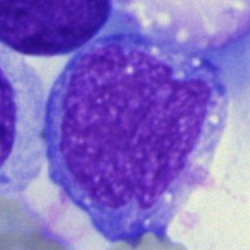
Blast.